Bone marrow aspirate smear. 250 by 250 pixels.
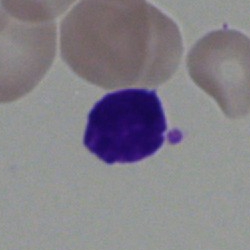

Morphology → lymphocyte.